Bone marrow smear: 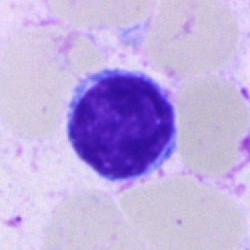 Showing a lymphocyte.